Bone marrow aspirate smear — 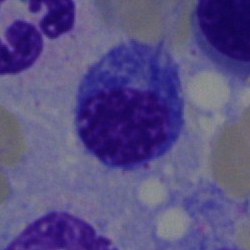

Morphology consistent with an erythroblast.